Pappenheim-stained; bone marrow smear
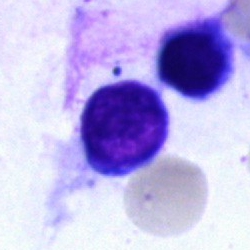
This is a lymphocyte.